Bone marrow smear — 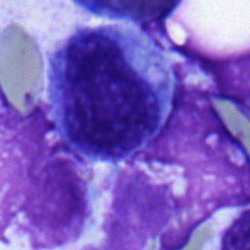

Q: Identify the cell.
A: A myelocyte.